Bone marrow smear. Cell of interest centered in the field.
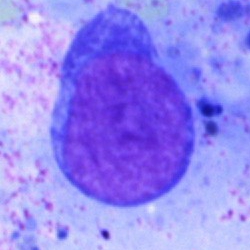

This is a lymphocyte.